Bone marrow smear — 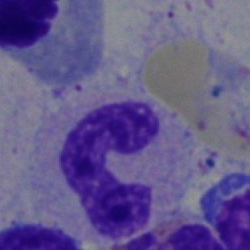This is a neutrophil (band).